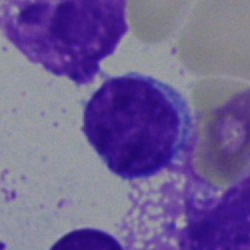 Specimen: bone marrow aspirate smear.
Cell: lymphocyte.
Lineage: lymphoid.